Peripheral blood smear
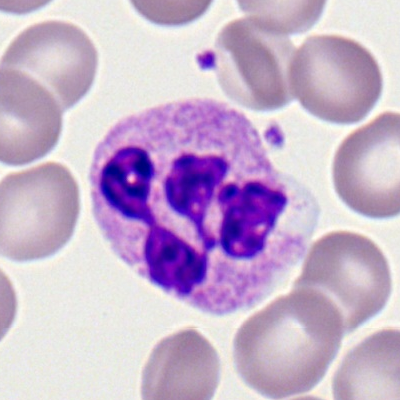
Morphological class: segmented neutrophil.